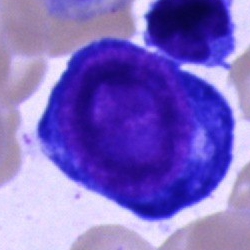

The morphological class is pronormoblast.